Bone marrow smear:
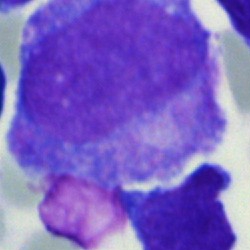
Q: What type of cell is this?
A: A promyelocyte.